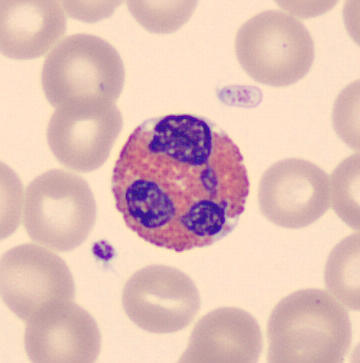Q: What cell is this?
A: It is an eosinophilic granulocyte.